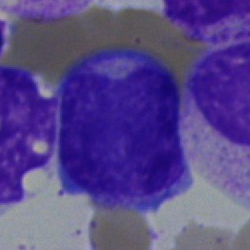
{"cell_type": "blast"}